Peripheral blood smear. Automated cell imaging (CellaVision DM96)
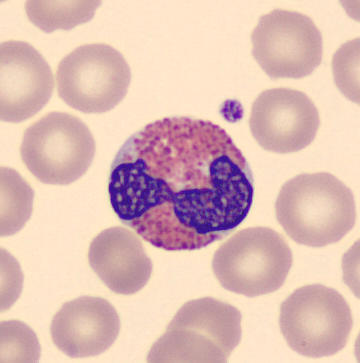 Eosinophil.